Bone marrow aspirate smear: 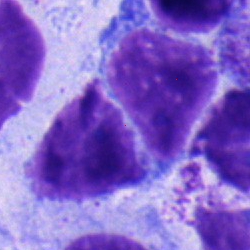
Specimen: bone marrow aspirate smear.
Morphological class: lymphocyte.
Lineage: lymphoid.